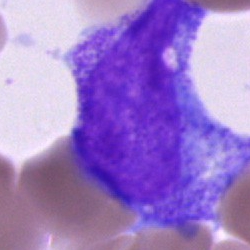 Promyelocyte.